Bone marrow aspirate smear · May-Grünwald-Giemsa/Pappenheim stain · field centered on one cell — 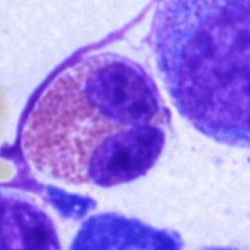 The cell shown is an eosinophil.